Brightfield microscopy, 40× oil immersion. Bone marrow smear. Cropped around one cell:
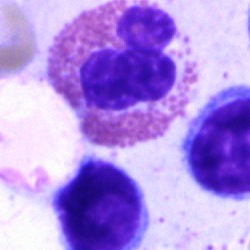 {"cell_type": "eosinophilic granulocyte", "lineage": "myeloid"}